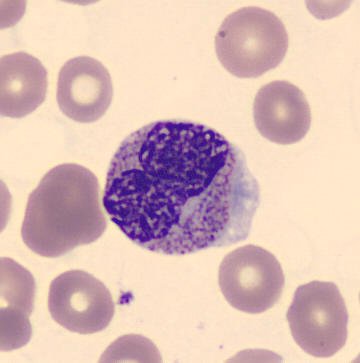 Q: What cell is this?
A: This is a metamyelocyte.